Cropped around one cell · bone marrow smear · 250 by 250 pixels — 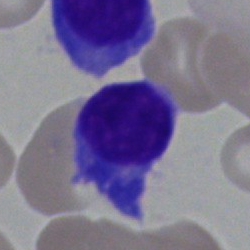A plasma cell.